Cell of interest centered in the field · bone marrow aspirate smear.
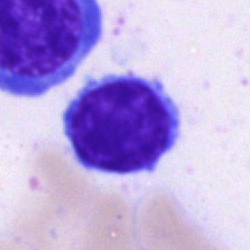
{"cell_type": "lymphocyte"}